Bone marrow aspirate smear; cell of interest centered in the field — 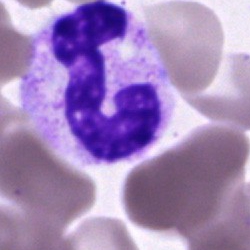 Cell = polymorphonuclear neutrophil.